Bone marrow smear:
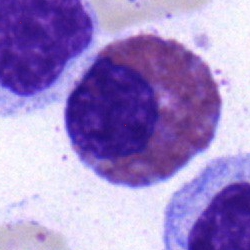 Eosinophil.